Peripheral blood smear — 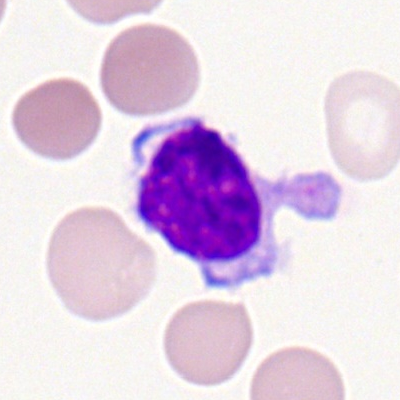

Impression → lymphocyte.